Peripheral blood film · field centered on one cell · Romanowsky-type stain: 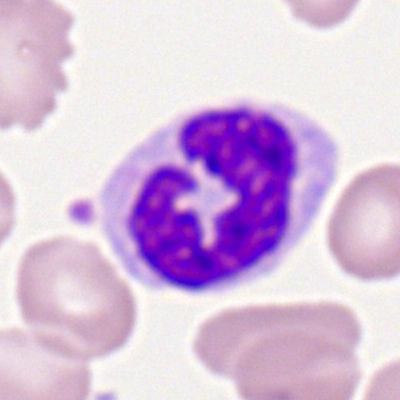

Specimen: peripheral blood film.
Cell type: monocyte.
Lineage: myeloid.